Bone marrow aspirate smear — 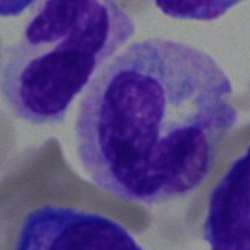

Morphological class: stab cell.